250×250; bone marrow aspirate smear — 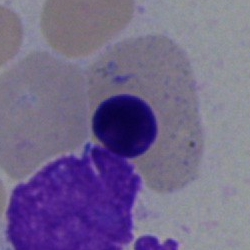 Cell type — nucleated red blood cell.